Peripheral blood smear · cell of interest centered in the field — 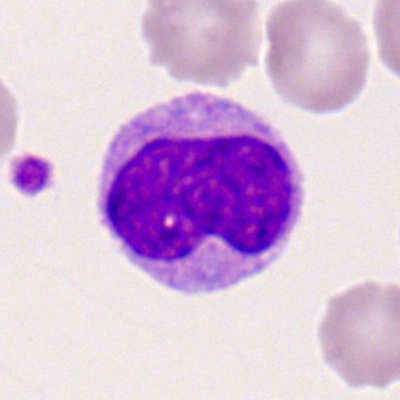 Cell at the center identified as a monocyte.